May-Grünwald-Giemsa/Pappenheim stain · bone marrow smear: 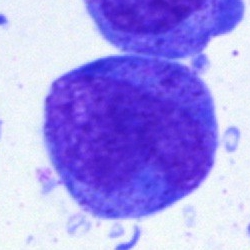Cell type = blast.